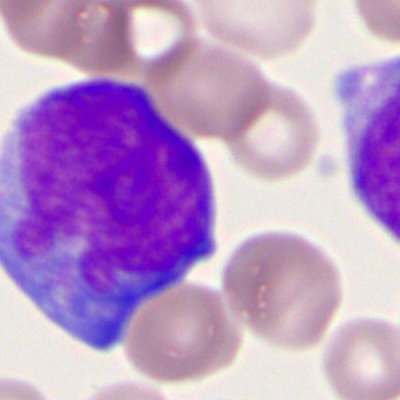 Q: What cell is this?
A: Myeloid blast.